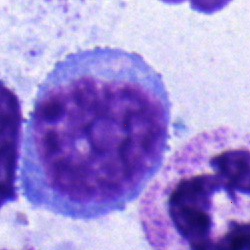

The cell shown is a monocyte.